Bone marrow smear: 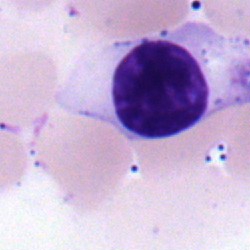The cell type is lymphocyte.